Bone marrow aspirate smear.
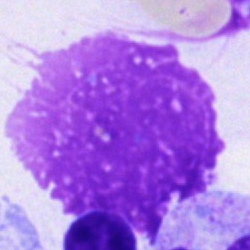
Cell type — artefact.